Bone marrow smear — 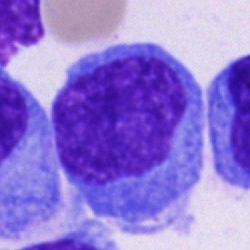Specimen: bone marrow smear.
Cell type: plasma cell.
Lineage: lymphoid.